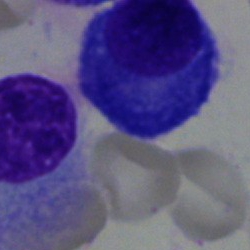 Morphology — plasma cell.